Bone marrow smear.
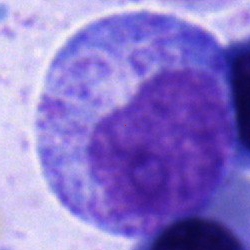
Cell type = promyelocyte.